Bone marrow aspirate smear; cropped around one cell — 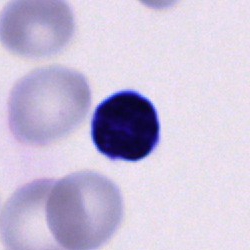
Impression → unidentifiable cell.